Bone marrow smear:
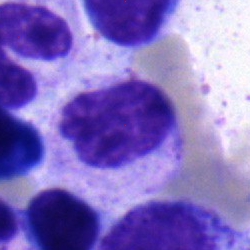A metamyelocyte.